Bone marrow smear: 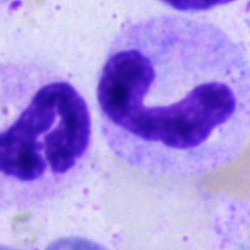
Specimen: bone marrow smear.
Cell type: segmented neutrophil.